Bone marrow aspirate smear.
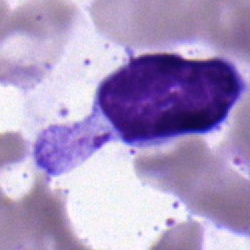 Cell = lymphocyte.